40× oil immersion · 250×250 · bone marrow aspirate smear.
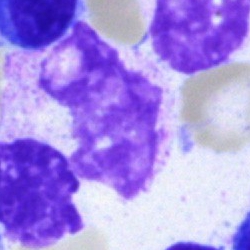

Specimen: bone marrow smear.
Cell: artefact.